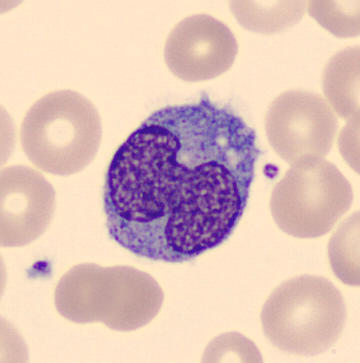

Identified as a monocyte.